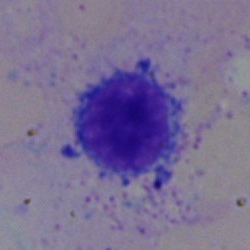
Bone marrow smear showing a lymphocyte.